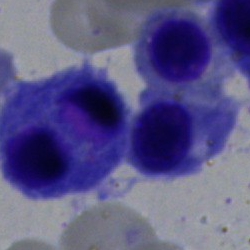
Specimen: bone marrow aspirate smear.
Morphological class: normoblast.
Lineage: erythroid.